Pappenheim-stained · bone marrow smear · 40× objective, oil immersion
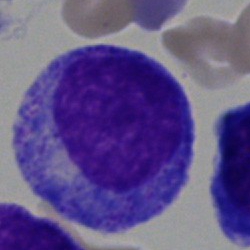
Q: What is shown here?
A: Promyelocyte.